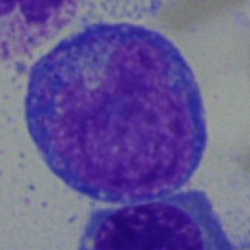

Cell at the center identified as a blast.